Cropped around one cell · bone marrow aspirate smear — 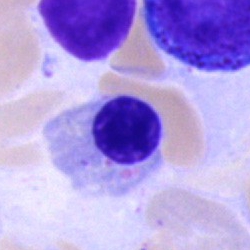

Morphology — nucleated red blood cell.